Bone marrow smear — 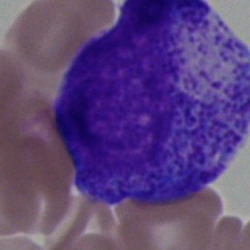

Morphology consistent with a promyelocyte.